Bone marrow aspirate smear. 250×250 px.
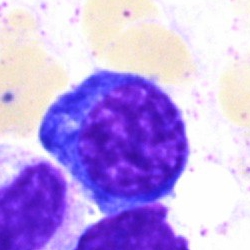 Impression — erythroblast.